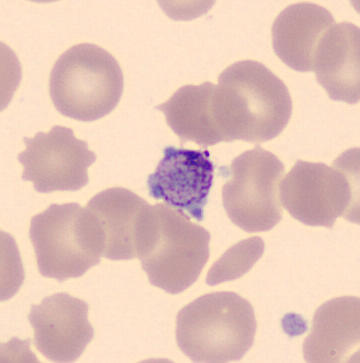 Identified as a platelet.
Image size 360×363; peripheral blood film.